250×250 px. Bone marrow smear. Brightfield microscopy, 40× oil immersion:
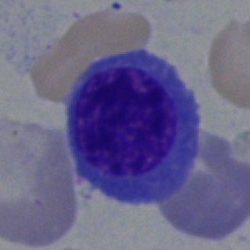

Morphology consistent with a nucleated red blood cell.